40× objective, oil immersion; bone marrow aspirate smear
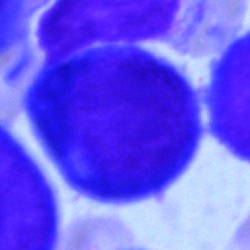Morphological class — pronormoblast.